Bone marrow aspirate smear:
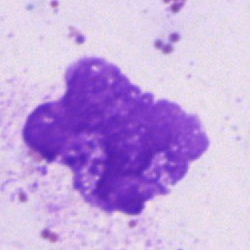

Morphology consistent with an artefact.